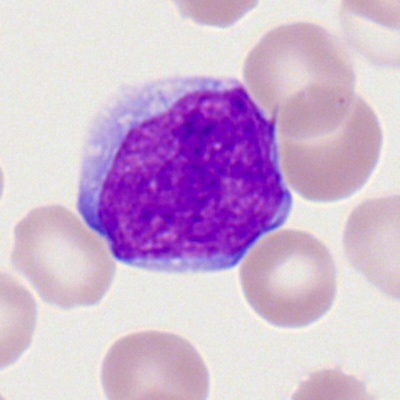 Q: What cell is this?
A: It is a myeloblast.